Bone marrow aspirate smear — 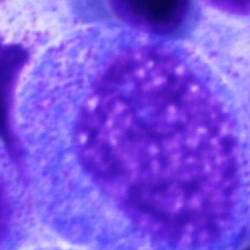
Specimen: bone marrow aspirate smear.
Classification: promyelocyte.
Lineage: myeloid.